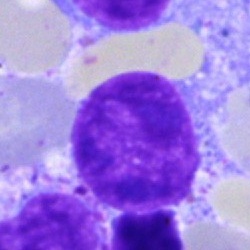

Q: What type of cell is this?
A: It is a lymphocyte.